Bone marrow smear; single-cell crop.
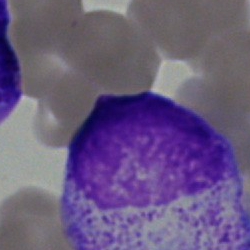The morphological class is blast.